Bone marrow aspirate smear:
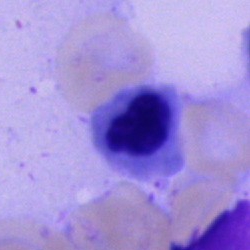

This is a nucleated red cell.